Bone marrow aspirate smear
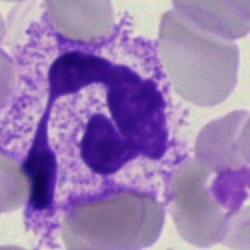 Specimen: bone marrow smear.
Cell: neutrophil (segmented).